Bone marrow smear.
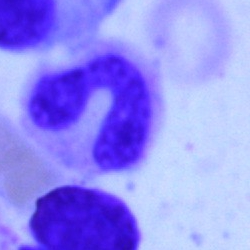This is a band neutrophil.